250×250. Pappenheim-stained. Bone marrow smear.
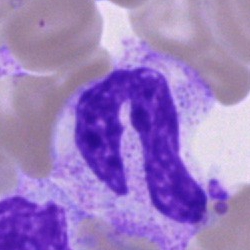
Cell type = band-form neutrophil.